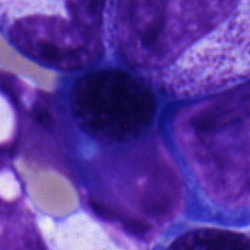{"cell_type": "nucleated red blood cell", "lineage": "erythroid"}